Bone marrow smear.
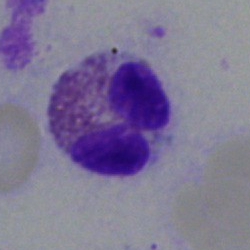
{"cell_type": "eosinophilic granulocyte"}